Image size 250×250 · bone marrow smear — 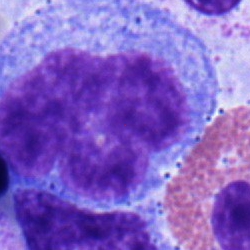A monocyte.